May-Grünwald-Giemsa/Pappenheim stain · 250×250 · bone marrow aspirate smear
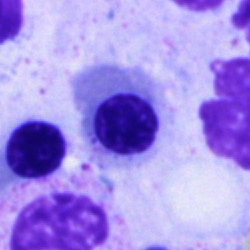 An erythroblast.